Bone marrow aspirate smear
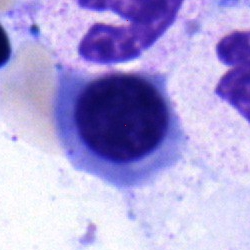An erythroblast.